MGG-stained. Image size 250×250. Bone marrow aspirate smear.
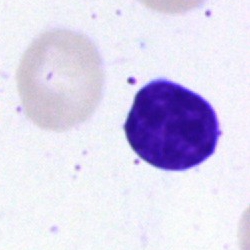
Specimen: bone marrow smear.
Classification: lymphocyte.
Lineage: lymphoid.